Bone marrow aspirate smear — 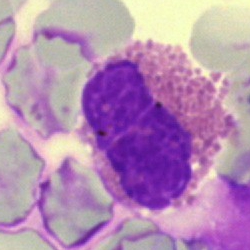Morphology — eosinophilic granulocyte.